Bone marrow smear · single-cell crop · brightfield microscopy, 40× oil immersion
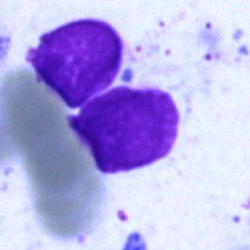
Cell at the center identified as an artifact.